Brightfield microscopy, 40× oil immersion; bone marrow smear: 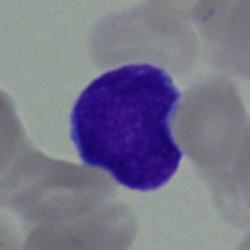Blast.